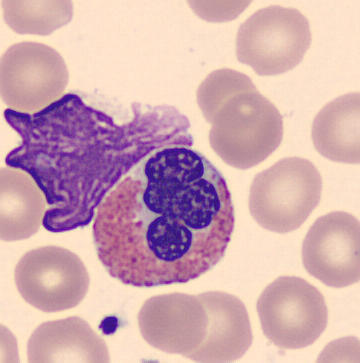Classification — eosinophil.

Peripheral blood film.